MGG-stained · image size 250×250 · bone marrow smear.
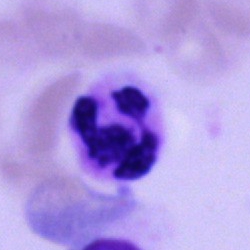The cell shown is a neutrophil (segmented).